Bone marrow smear. Cropped around one cell.
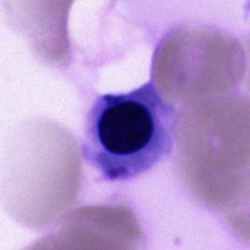
Specimen: bone marrow aspirate smear.
Morphological class: erythroblast.
Lineage: erythroid.